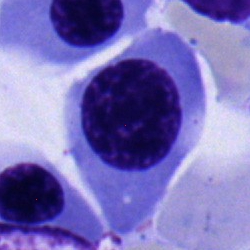

Classification = nucleated red cell.